Cell of interest centered in the field; MGG-stained; bone marrow smear — 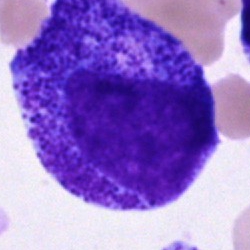 Morphology consistent with a progranulocyte.